Bone marrow smear — 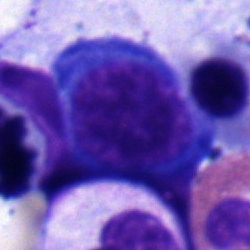 Morphology → proerythroblast.